Bone marrow smear.
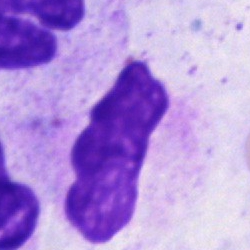The cell shown is an artifact.